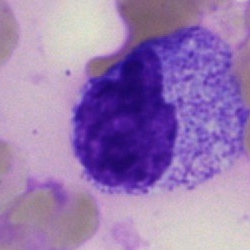The cell type is metamyelocyte.